Bone marrow aspirate smear
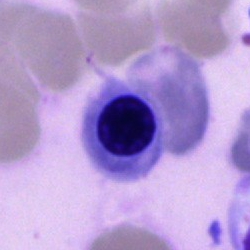
Classification — nucleated red cell.